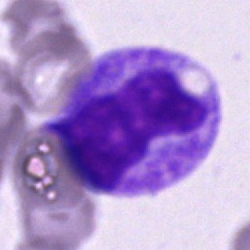

Specimen: bone marrow smear.
Classification: metamyelocyte.